Bone marrow aspirate smear. 250×250 px
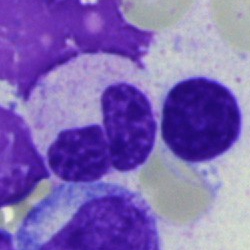
The classification is band neutrophil.